Bone marrow smear · brightfield microscopy, 40× oil immersion:
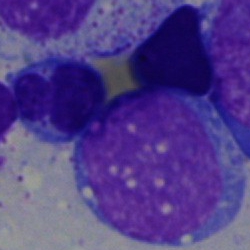Cell type = blast.